Bone marrow aspirate smear:
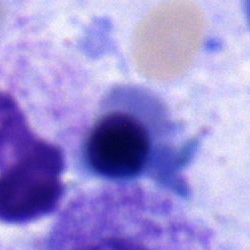Nucleated red blood cell.